Bone marrow aspirate smear · 40× objective, oil immersion — 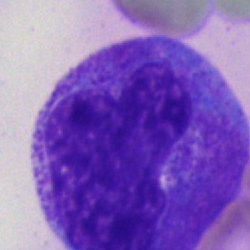Impression — progranulocyte.